Bone marrow aspirate smear; May-Grünwald-Giemsa stain
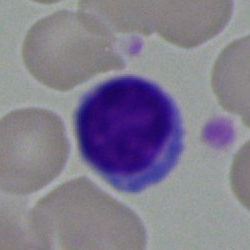A lymphocyte.